Bone marrow smear; cropped around one cell; 250×250 px.
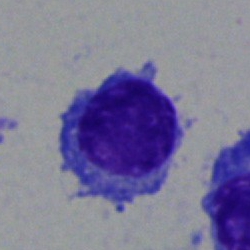 Q: Which cell type is shown here?
A: A plasmacyte.